Romanowsky-stained · peripheral blood film · cropped around one cell.
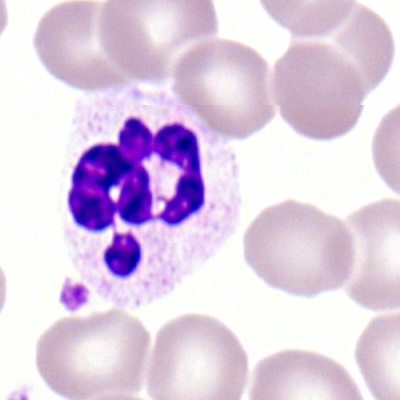

Cell: neutrophil (segmented).